Bone marrow smear
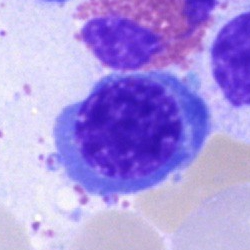 Q: Identify the cell.
A: Nucleated red cell.